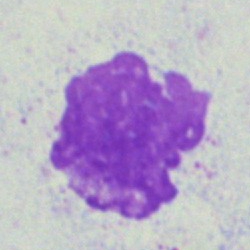
The cell shown is an artefact.